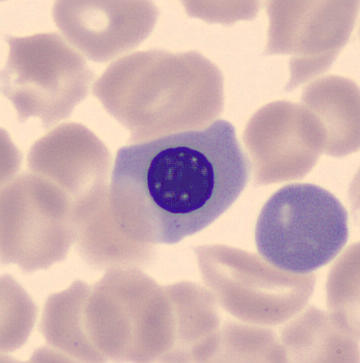Specimen: peripheral blood smear.
Classification: normoblast.